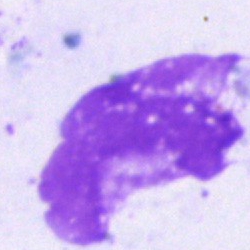 Specimen: bone marrow smear.
Morphological class: artefact.